Brightfield, 40× oil-immersion objective; 250×250 px; bone marrow smear
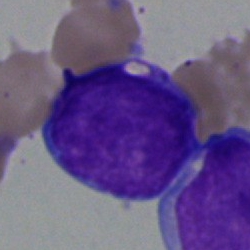Impression → blast.